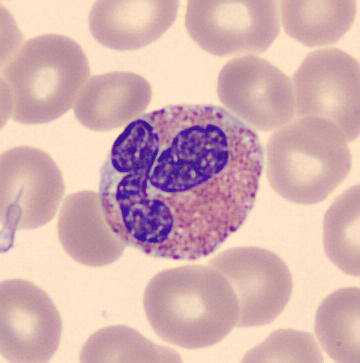Cell at the center identified as an eosinophil.
Acquisition: CellaVision DM96 · peripheral blood smear.